250 by 250 pixels. Bone marrow smear. Brightfield microscopy, 40× oil immersion: 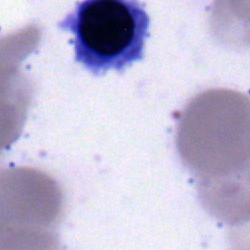
Q: Which cell type is shown here?
A: It is a normoblast.